Bone marrow aspirate smear; 250×250 px; field centered on one cell.
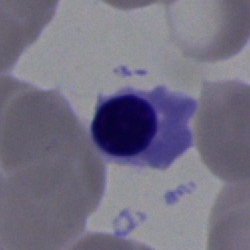 Nucleated red blood cell.